Bone marrow aspirate smear:
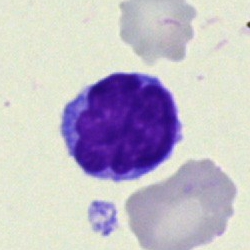 Morphology — lymphocyte.